Bone marrow smear.
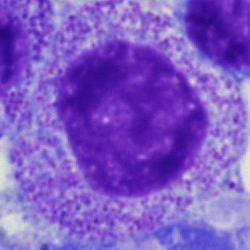
Cell type: myelocyte.